Bone marrow smear; 40× objective, oil immersion: 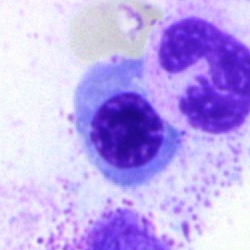
Impression — erythroblast.